250×250 px. Bone marrow aspirate smear:
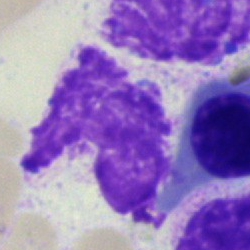

Q: What is shown here?
A: An artifact.